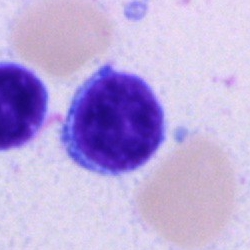 Q: Identify the cell.
A: A lymphocyte.